Bone marrow smear
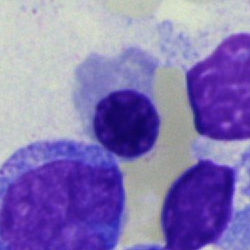

Classification = normoblast.